Bone marrow aspirate smear.
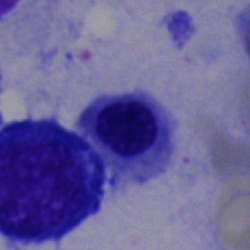
Morphology → nucleated red cell.